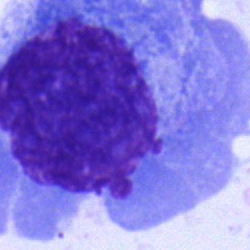
Classification — plasma cell.